Bone marrow aspirate smear · 250×250 px · Pappenheim-stained — 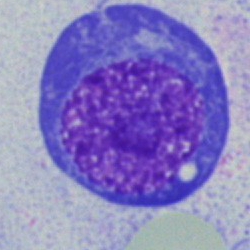Specimen: bone marrow smear.
Morphological class: nucleated red blood cell.
Lineage: erythroid.